Bone marrow smear · single-cell crop — 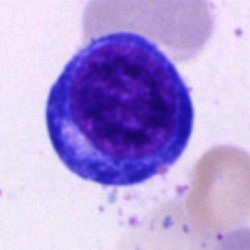 Morphology — proerythroblast.